Bone marrow smear. 250×250 px:
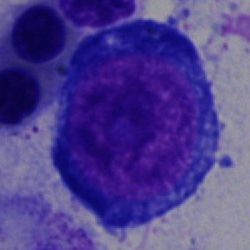 Showing a pronormoblast.